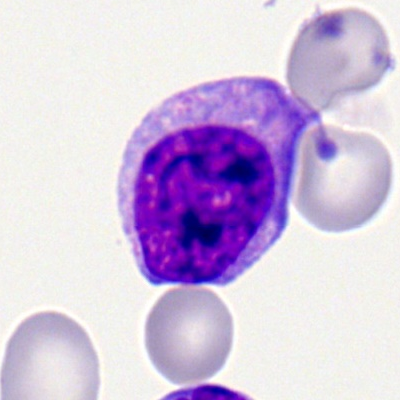
Showing a myelocyte.